Bone marrow smear; cropped around one cell; 40× oil immersion — 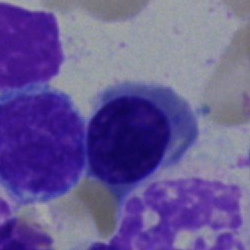

This is a nucleated red blood cell.